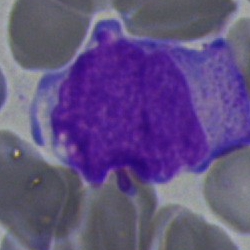

Specimen: bone marrow aspirate smear.
Cell: blast cell.